250 by 250 pixels. Bone marrow smear — 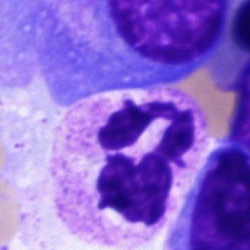
The cell shown is a polymorphonuclear neutrophil.